Bone marrow smear — 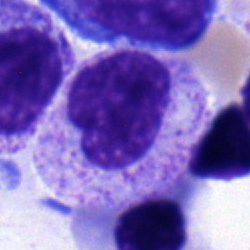 A neutrophil (band).